Cropped around one cell · peripheral blood film · Romanowsky-stained:
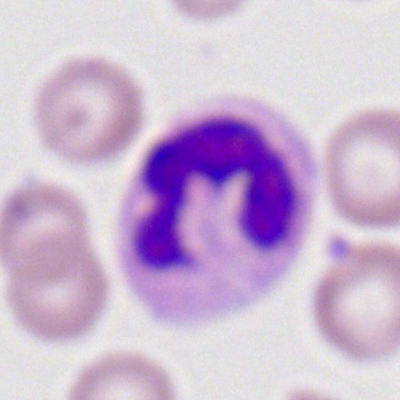
{"cell_type": "polymorphonuclear neutrophil", "lineage": "myeloid"}